Bone marrow smear:
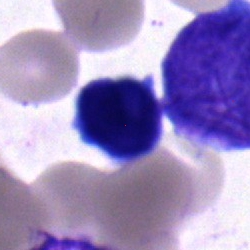
Classification — lymphocyte.